Peripheral blood smear — 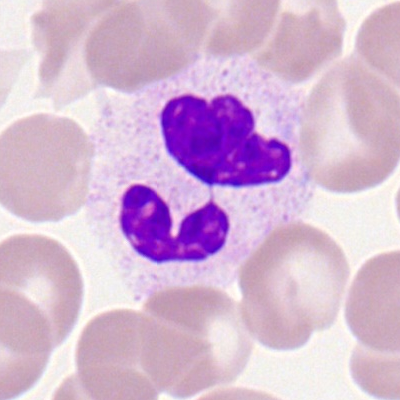A segmented neutrophil.